40× oil immersion · bone marrow aspirate smear · cropped around one cell
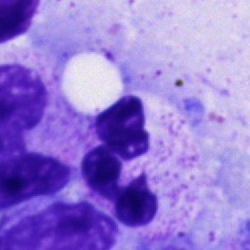

Segmented neutrophil.